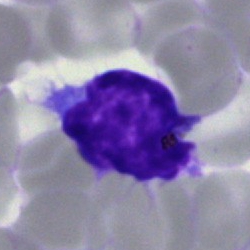
Specimen: bone marrow aspirate smear.
Classification: lymphocyte.
Lineage: lymphoid.